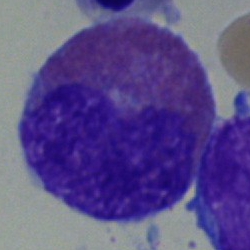

Impression → eosinophil.